Bone marrow aspirate smear; brightfield, 40× oil-immersion objective; 250 by 250 pixels.
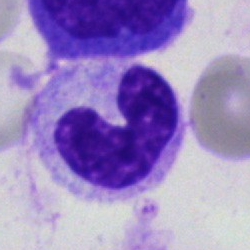Impression — band-form neutrophil.